250×250 px · bone marrow smear:
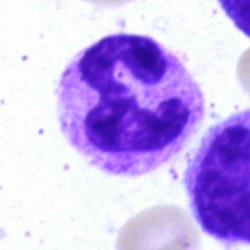
Q: Identify the cell.
A: This is a polymorphonuclear neutrophil.